Bone marrow smear; brightfield, 40× oil-immersion objective; field centered on one cell — 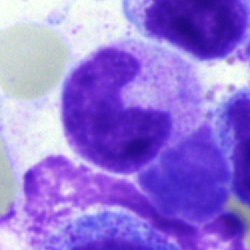

Q: Identify the cell.
A: Band-form neutrophil.